Bone marrow smear:
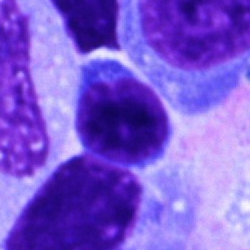 Impression — lymphocyte.